Bone marrow aspirate smear; field centered on one cell; brightfield microscopy, 40× oil immersion:
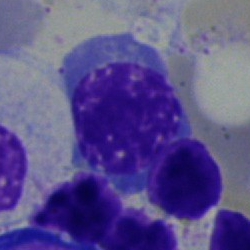

Specimen: bone marrow smear.
Cell type: nucleated red blood cell.